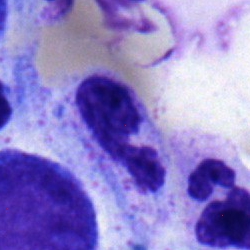 Cell at the center identified as a segmented neutrophil.